Bone marrow aspirate smear; Pappenheim-stained; brightfield, 40× oil-immersion objective
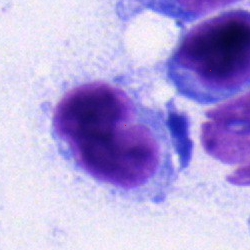

Specimen: bone marrow aspirate smear.
Cell type: lymphocyte.
Lineage: lymphoid.